Bone marrow aspirate smear. Cell of interest centered in the field.
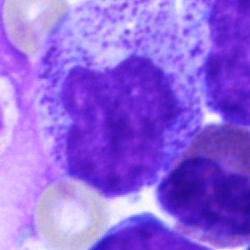

Cell at the center identified as a progranulocyte.